Bone marrow smear; 40× objective, oil immersion; single-cell crop.
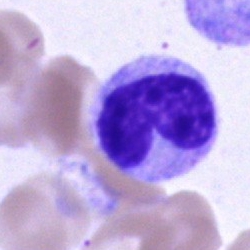
{"cell_type": "metamyelocyte"}